Bone marrow smear; May-Grünwald-Giemsa stain; brightfield microscopy, 40× oil immersion:
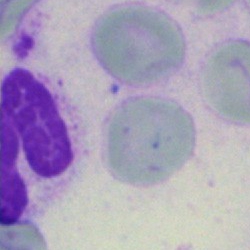Morphological class: artefact.